May-Grünwald-Giemsa stain. Bone marrow smear. Image size 250×250
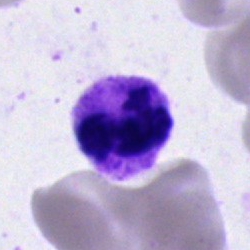

Specimen: bone marrow aspirate smear.
Classification: polymorphonuclear neutrophil.
Lineage: myeloid.